Romanowsky-type stain; 400 by 400 pixels; peripheral blood film
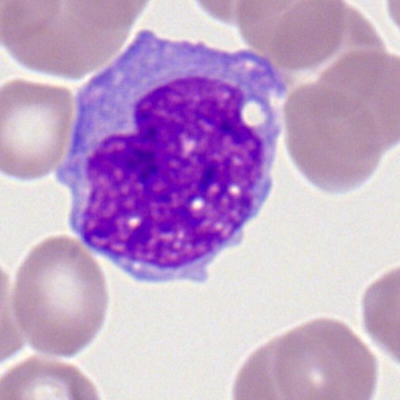Morphology consistent with a monocyte.